Peripheral blood film:
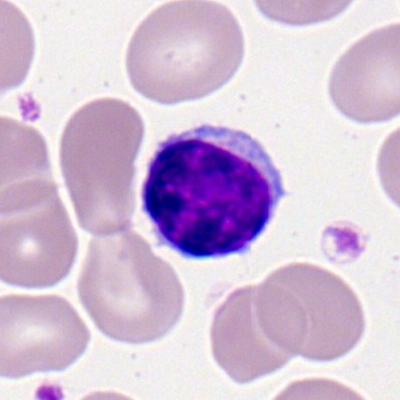 {"cell_type": "lymphocyte"}